250 by 250 pixels; bone marrow smear; May-Grünwald-Giemsa stain
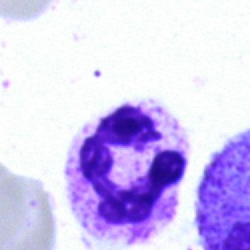 Specimen: bone marrow smear.
Cell: polymorphonuclear neutrophil.